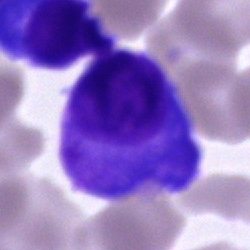

Specimen: bone marrow aspirate smear.
Classification: plasma cell.
Lineage: lymphoid.